Bone marrow smear:
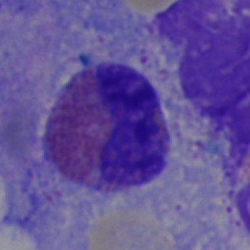 Classification: eosinophil.